Bone marrow aspirate smear.
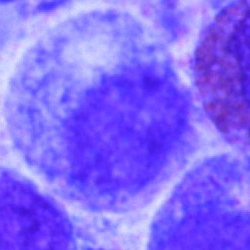

A progranulocyte.